Bone marrow aspirate smear
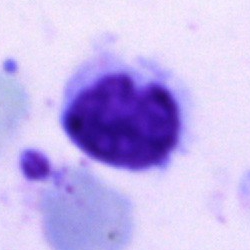

Q: What cell is this?
A: A lymphocyte.